Pappenheim-stained. Bone marrow smear. 250 by 250 pixels — 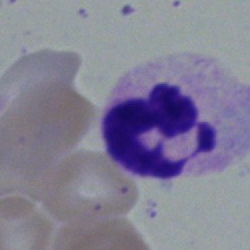
Q: Identify the cell.
A: Polymorphonuclear neutrophil.